Bone marrow aspirate smear · field centered on one cell · 250 by 250 pixels:
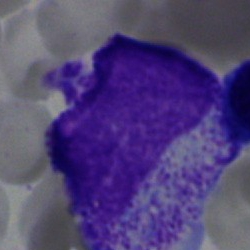
Specimen: bone marrow aspirate smear.
Classification: myelocyte.
Lineage: myeloid.